Bone marrow smear — 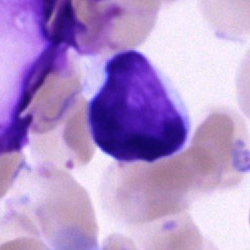Cell at the center identified as a lymphocyte.